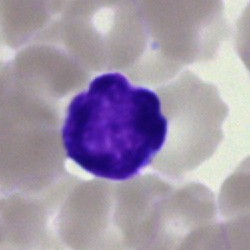
Classification — lymphocyte.